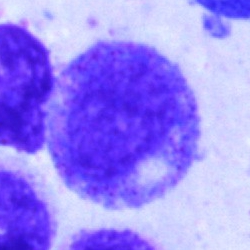
Q: Identify the cell.
A: Promyelocyte.